Bone marrow smear:
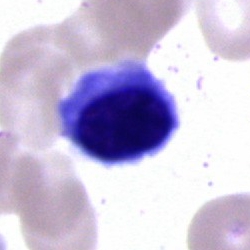 The cell shown is a normoblast.